Bone marrow smear · Pappenheim-stained · 250×250.
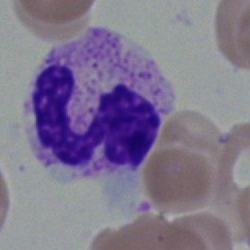

Classification = neutrophil (segmented).